Cropped around one cell. Peripheral blood film: 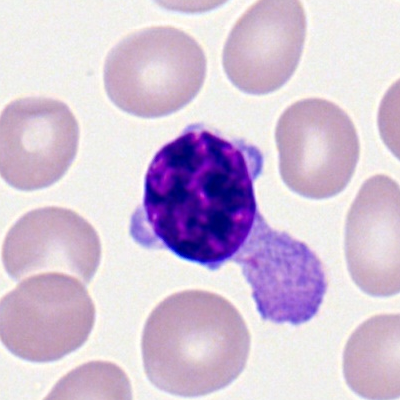
Q: Identify the cell.
A: A typical lymphocyte.